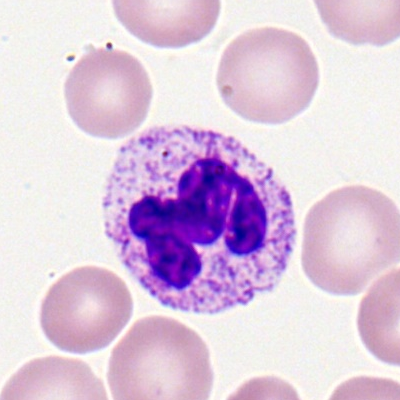The classification is polymorphonuclear neutrophil.